Bone marrow smear: 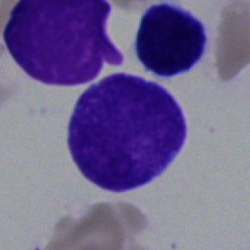The cell shown is a lymphocyte.